Bone marrow smear:
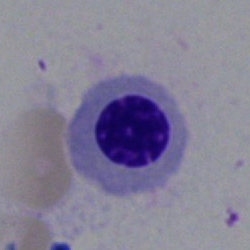 Morphology — normoblast.